Bone marrow aspirate smear:
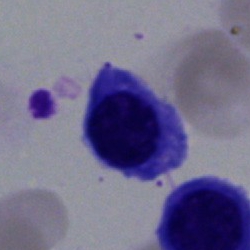
Morphology — erythroblast.